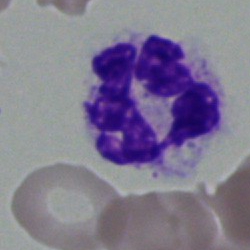 Q: What type of cell is this?
A: It is a neutrophil (segmented).